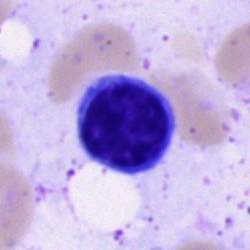 Q: What type of cell is this?
A: Lymphocyte.